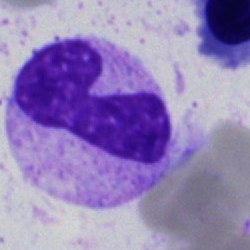
Q: What is the morphological classification of this cell?
A: A band-form neutrophil.